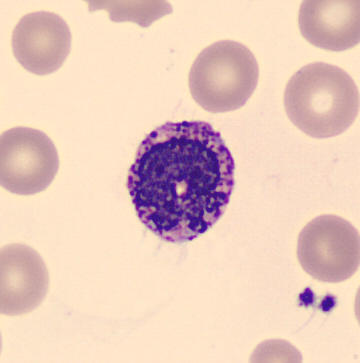
360×363; peripheral blood smear. Morphology → basophil.